Single-cell crop. Brightfield, 40× oil-immersion objective. Bone marrow smear.
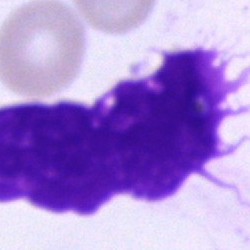

This is an artefact.